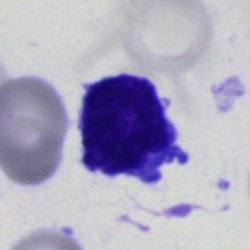

{"cell_type": "blast"}